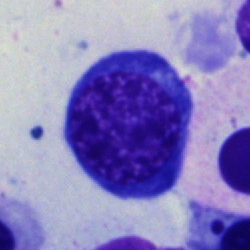

Showing a nucleated red blood cell.